Peripheral blood smear:
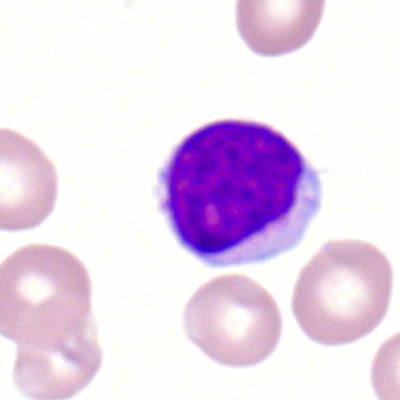 {"cell_type": "lymphocyte", "lineage": "lymphoid"}